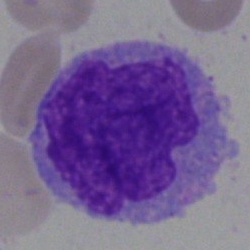

Single-cell crop from a bone marrow smear: monocyte.